Bone marrow aspirate smear:
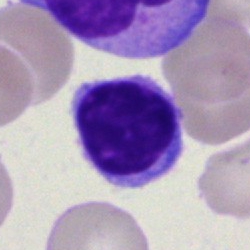 Showing a lymphocyte.